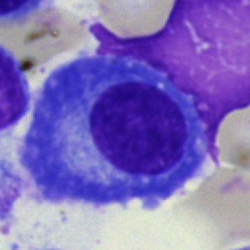

Morphology — plasmacyte.